Bone marrow smear.
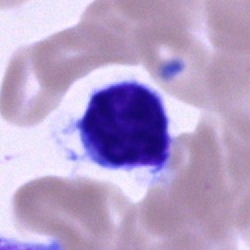

Q: What cell is this?
A: Lymphocyte.